MGG-stained; bone marrow smear
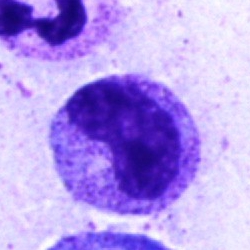

Impression → metamyelocyte.